Romanowsky-type stain; peripheral blood film; field centered on one cell: 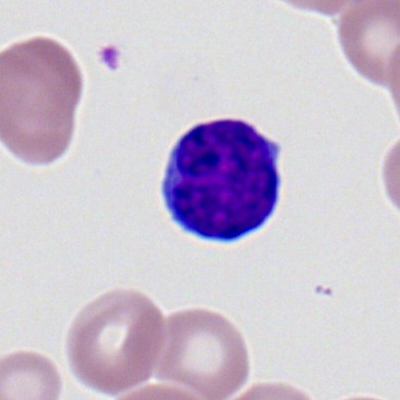
Q: What is shown here?
A: This is a typical lymphocyte.